Bone marrow aspirate smear · 40× oil immersion.
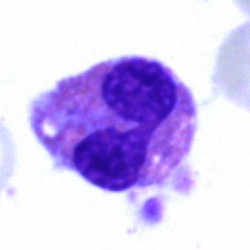 {"cell_type": "neutrophil (segmented)", "lineage": "myeloid"}